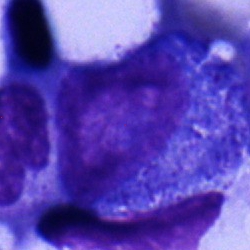
Morphology — promyelocyte.